Bone marrow aspirate smear; 250 by 250 pixels; May-Grünwald-Giemsa/Pappenheim stain.
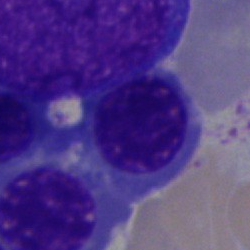 Cell at the center identified as an erythroblast.